Bone marrow smear: 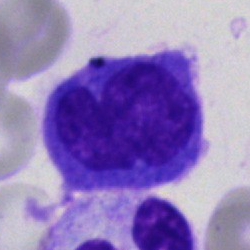
Impression — monocyte.